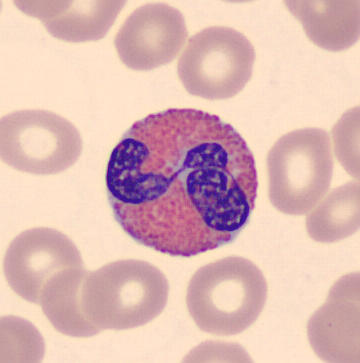 Impression — eosinophil.

Preparation: May-Grünwald-Giemsa-stained; 360 by 363 pixels; peripheral blood smear.